Bone marrow smear: 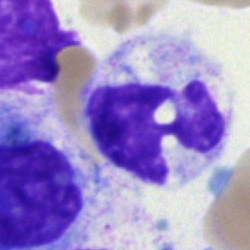 {"cell_type": "monocyte"}